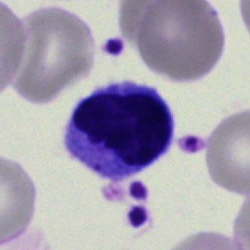

Specimen: bone marrow aspirate smear.
Classification: lymphocyte.